Bone marrow aspirate smear
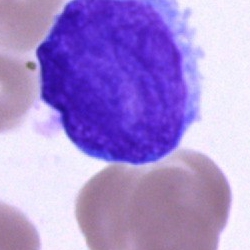
This is a blast.